Bone marrow aspirate smear · 40× oil immersion:
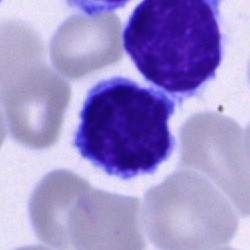

Cell type — lymphocyte.